250×250 · bone marrow aspirate smear
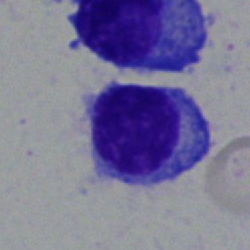
Specimen: bone marrow aspirate smear.
Morphological class: plasma cell.
Lineage: lymphoid.